Bone marrow smear:
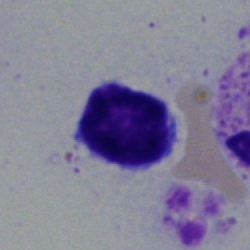
Morphology consistent with a lymphocyte.